Bone marrow smear:
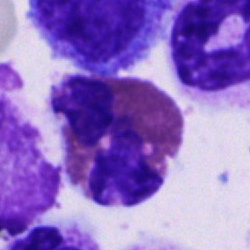
The cell shown is an eosinophilic granulocyte.